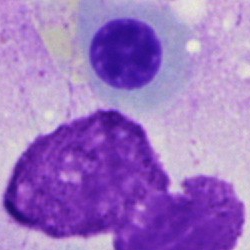
Q: What type of cell is this?
A: A nucleated red blood cell.